Peripheral blood smear; Romanowsky-stained — 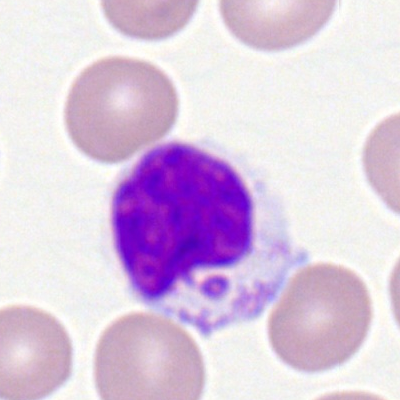Specimen: peripheral blood film.
Cell: lymphocyte.
Lineage: lymphoid.